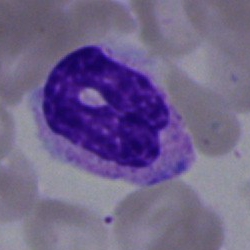A segmented neutrophil.